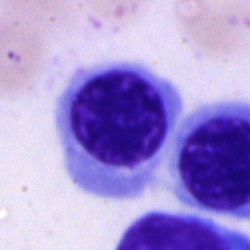 Q: What cell is this?
A: Nucleated red cell.